Bone marrow smear — 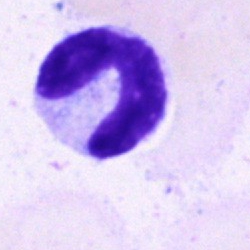
Q: What cell is this?
A: This is a band-form neutrophil.